Bone marrow aspirate smear:
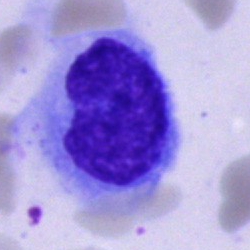

Morphology consistent with an artefact.